Bone marrow smear
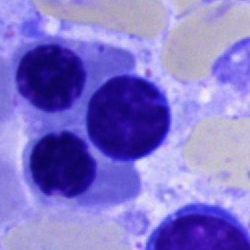 The cell is nucleated red blood cell.